Bone marrow aspirate smear — 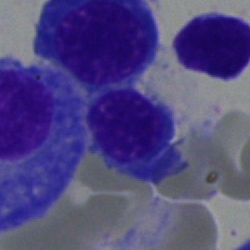

Morphology — nucleated red blood cell.